Bone marrow smear. Brightfield, 40× oil-immersion objective:
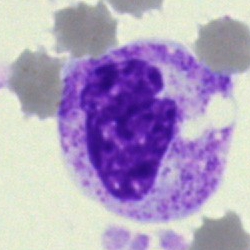
Cell = metamyelocyte.